May-Grünwald-Giemsa stain. Bone marrow smear. 250×250 px — 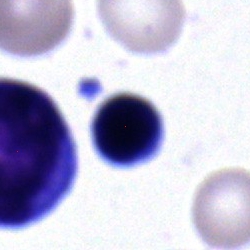 Morphology consistent with a lymphocyte.